Bone marrow aspirate smear: 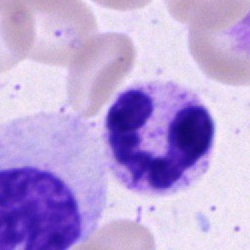

Impression → neutrophil (segmented).